Bone marrow aspirate smear; MGG-stained.
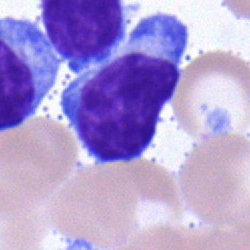This is a lymphocyte.